May-Grünwald-Giemsa stain · bone marrow smear · image size 250×250 — 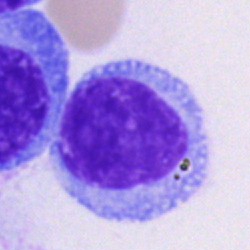 Q: Identify the cell.
A: Plasma cell.